Bone marrow aspirate smear
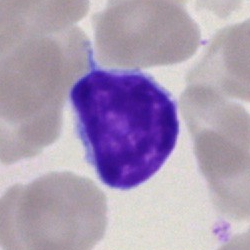
Cell at the center identified as a lymphocyte.